Bone marrow aspirate smear
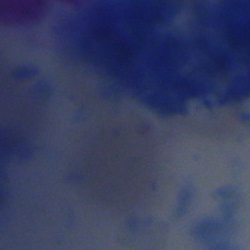

Q: What is shown here?
A: An artifact.